Bone marrow smear: 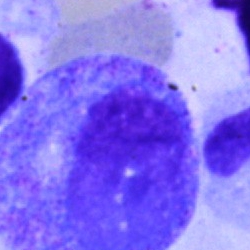Cell type — progranulocyte.